Bone marrow smear: 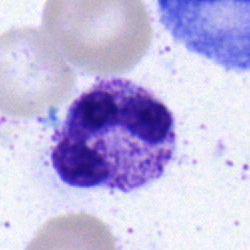Morphological class — polymorphonuclear neutrophil.